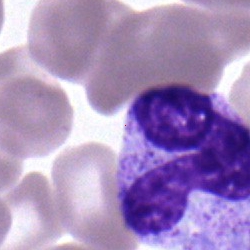Bone marrow smear showing a segmented neutrophil.